Field centered on one cell; bone marrow aspirate smear; Pappenheim-stained
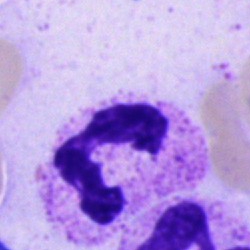 The cell type is segmented neutrophil.